Bone marrow aspirate smear: 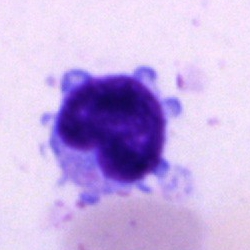
Cell: lymphocyte.